Bone marrow aspirate smear.
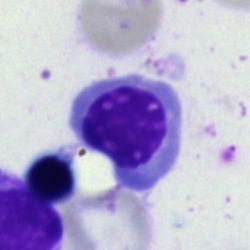 The cell shown is an erythroblast.